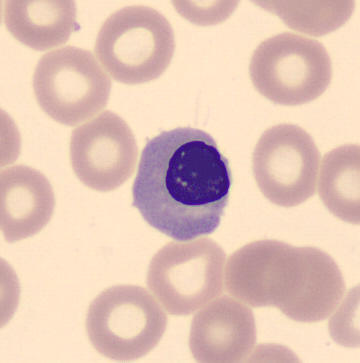 Preparation: Single-cell crop · peripheral blood film. Identified as a nucleated red cell.